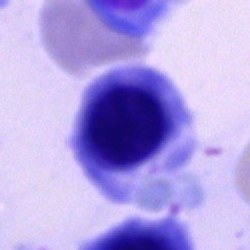 Bone marrow aspirate smear, cell at the center — erythroblast.